Cell of interest centered in the field; bone marrow smear; May-Grünwald-Giemsa/Pappenheim stain:
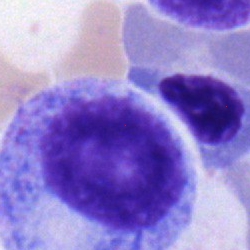
The cell shown is a promyelocyte.